Single-cell crop; bone marrow smear; 40× objective, oil immersion — 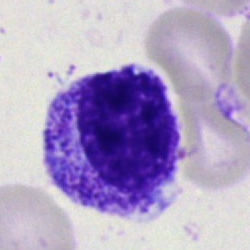
Specimen: bone marrow aspirate smear.
Morphological class: myelocyte.
Lineage: myeloid.